May-Grünwald-Giemsa/Pappenheim stain; brightfield microscopy, 40× oil immersion; bone marrow aspirate smear
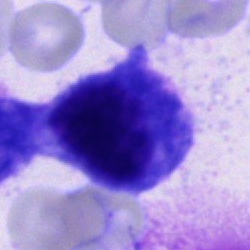 Cell not matching the other categories.